Bone marrow smear — 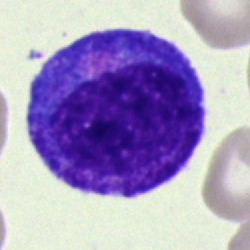
Q: What is the morphological classification of this cell?
A: This is a progranulocyte.